Bone marrow smear — 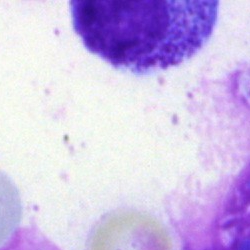
Specimen: bone marrow aspirate smear.
Cell type: unidentifiable cell.